Bone marrow aspirate smear · Pappenheim-stained: 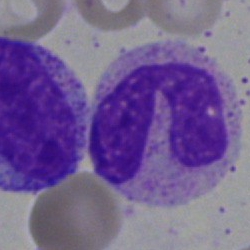 Cell at the center identified as a neutrophil (segmented).